Bone marrow smear.
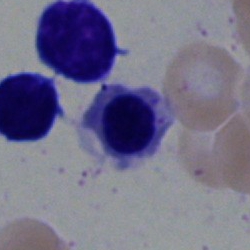
Specimen: bone marrow smear.
Cell type: normoblast.
Lineage: erythroid.